May-Grünwald-Giemsa stain. Brightfield microscopy, 40× oil immersion. Bone marrow aspirate smear: 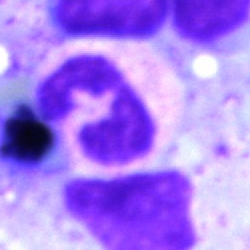 Morphological class: neutrophil (segmented).